Peripheral blood smear · image size 400×400 · 100× oil immersion, 14.14 px/µm:
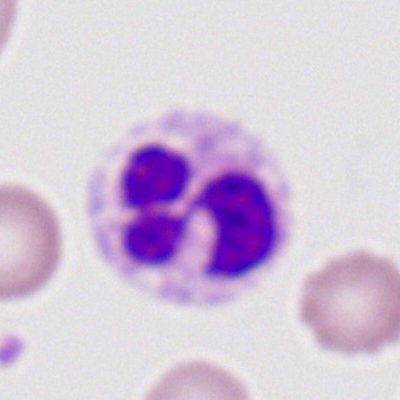

Specimen: peripheral blood smear.
Cell type: polymorphonuclear neutrophil.
Lineage: myeloid.